Bone marrow smear:
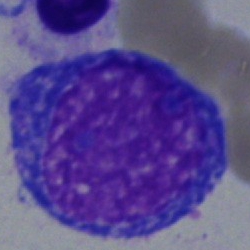
Morphology consistent with a blast.